250×250 px. Bone marrow aspirate smear — 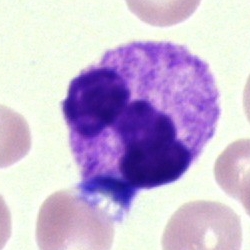{"cell_type": "segmented neutrophil", "lineage": "myeloid"}